Bone marrow smear. Cell of interest centered in the field.
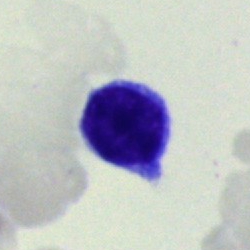

Q: What is shown here?
A: It is a lymphocyte.